Bone marrow smear. 40× objective, oil immersion. Cropped around one cell — 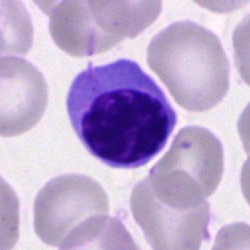

{"cell_type": "nucleated red cell", "lineage": "erythroid"}